250×250 · bone marrow smear: 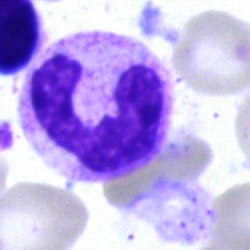
Impression — segmented neutrophil.